Peripheral blood film; Romanowsky stain; 100× oil immersion, 14.14 px/µm: 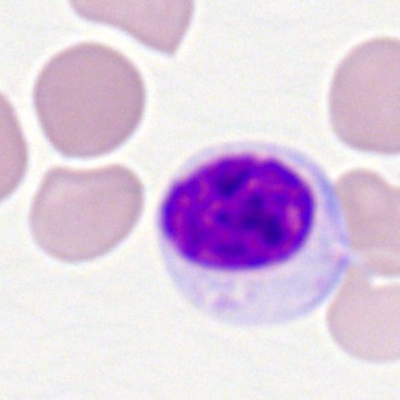

Cell type: lymphocyte.